Bone marrow aspirate smear. May-Grünwald-Giemsa/Pappenheim stain.
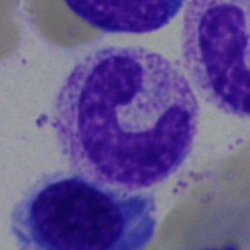 The classification is band-form neutrophil.